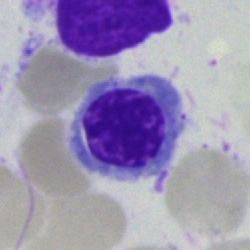
Morphology — normoblast.